250×250 px. Bone marrow smear. Cropped around one cell
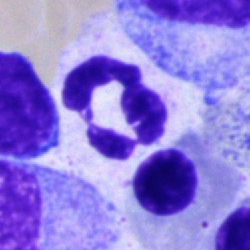

A polymorphonuclear neutrophil.